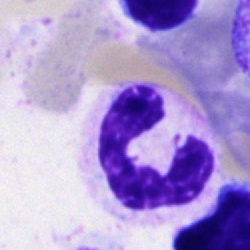

A neutrophil (segmented) on a bone marrow smear.